Bone marrow smear.
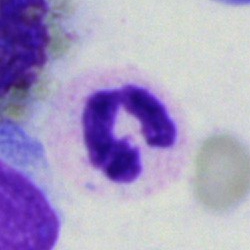
The classification is neutrophil (segmented).